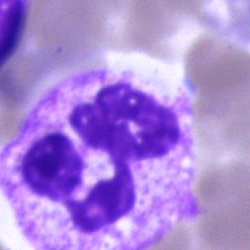
Showing a neutrophil (segmented).